Cell of interest centered in the field · bone marrow smear · MGG-stained — 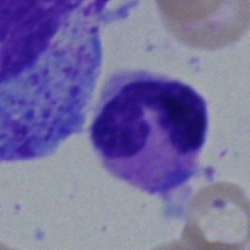
Cell at the center identified as a band neutrophil.